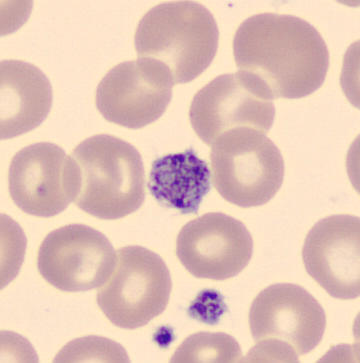{"cell_type": "platelet"} Acquisition: Peripheral blood film. CellaVision DM96 digital cell image.